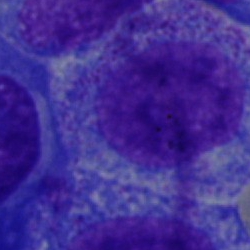 Specimen: bone marrow smear.
Classification: promyelocyte.